40× objective, oil immersion · bone marrow smear
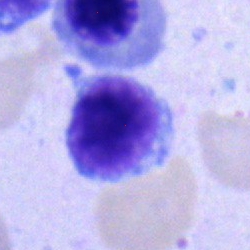
A lymphocyte.